Bone marrow smear
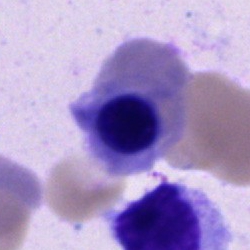

Morphology — normoblast.